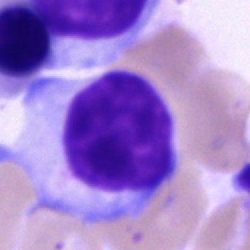 Cell — lymphocyte.